Peripheral blood smear. Romanowsky stain.
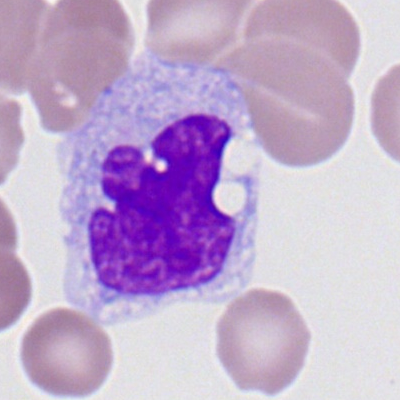 Cell at the center identified as a monocyte.